Bone marrow aspirate smear
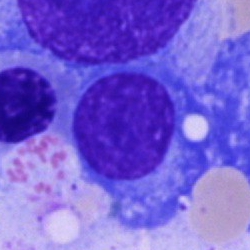
Impression → plasma cell.